Bone marrow smear; 250×250: 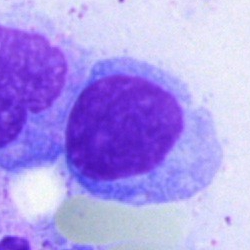

A lymphocyte.